Bone marrow aspirate smear:
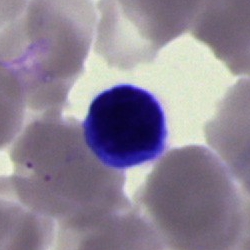
Q: What is shown here?
A: An artefact.